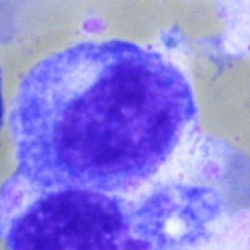
Bone marrow smear showing a promyelocyte.